40× oil immersion; image size 250×250; bone marrow aspirate smear.
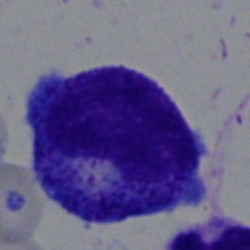 Q: What is shown here?
A: This is a promyelocyte.